Bone marrow aspirate smear; field centered on one cell: 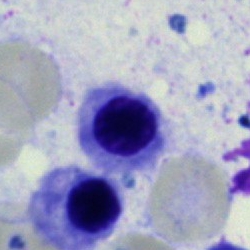 Nucleated red cell.